Bone marrow smear
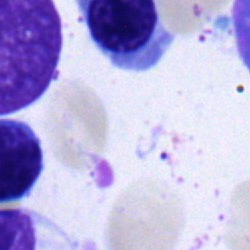

This is a nucleated red blood cell.